Bone marrow aspirate smear. Field centered on one cell: 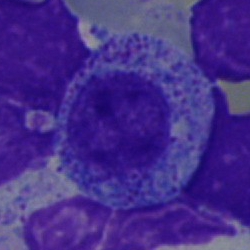 The cell shown is a myelocyte.